Bone marrow aspirate smear: 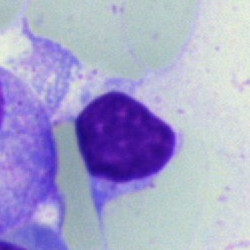
Q: What is the morphological classification of this cell?
A: Lymphocyte.